Cropped around one cell. Bone marrow aspirate smear
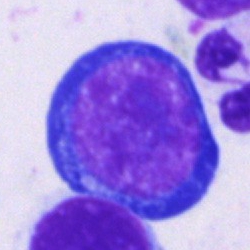Cell — pronormoblast.